Bone marrow aspirate smear. Image size 250×250. MGG-stained: 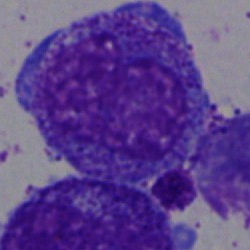 Impression → promyelocyte.